Bone marrow smear; May-Grünwald-Giemsa stain; 40× oil immersion.
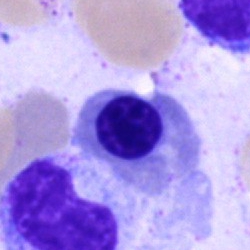

Q: What type of cell is this?
A: Nucleated red blood cell.